Bone marrow smear
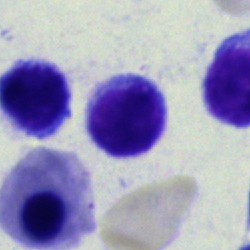
Cell type — lymphocyte.